Bone marrow smear: 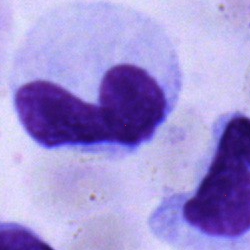 Specimen: bone marrow smear.
Cell: band neutrophil.
Lineage: myeloid.